Bone marrow smear · image size 250×250 — 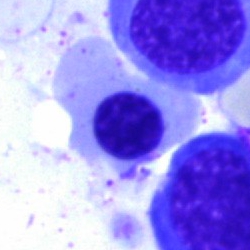
Showing a nucleated red cell.